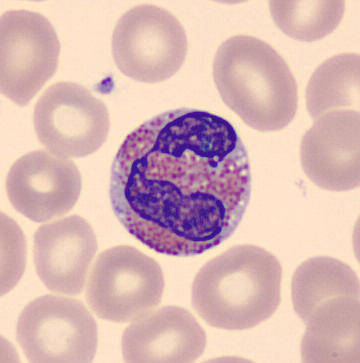
Image: CellaVision DM96. Peripheral blood smear.

The cell is eosinophilic granulocyte.